Bone marrow aspirate smear — 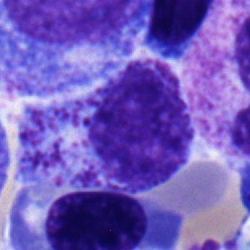

Q: Identify the cell.
A: A myelocyte.